Bone marrow smear. Cropped around one cell.
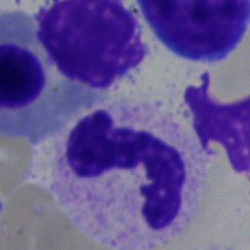
Impression — band neutrophil.